May-Grünwald-Giemsa stain; bone marrow aspirate smear: 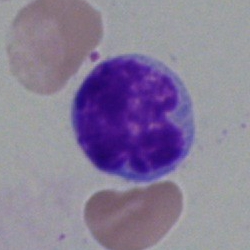Specimen: bone marrow smear.
Morphological class: lymphocyte.
Lineage: lymphoid.